400×400 px · cell of interest centered in the field · peripheral blood smear
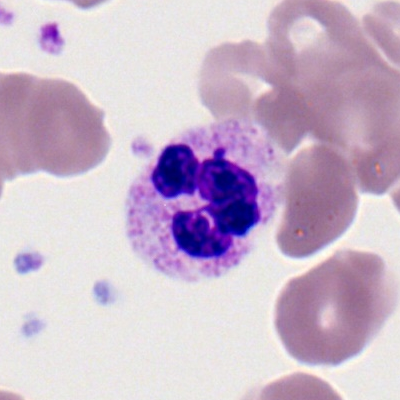

Q: Which cell type is shown here?
A: This is a neutrophil (segmented).